Cell of interest centered in the field. Bone marrow aspirate smear.
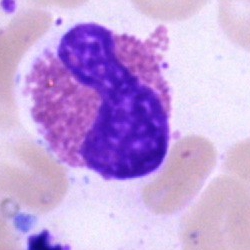

{"cell_type": "eosinophilic granulocyte", "lineage": "myeloid"}